Field centered on one cell · bone marrow aspirate smear · 40× objective, oil immersion: 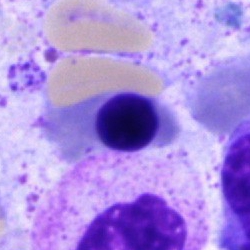Specimen: bone marrow smear.
Classification: erythroblast.